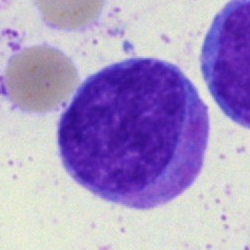Classification: promyelocyte.